Bone marrow smear; 40× oil immersion — 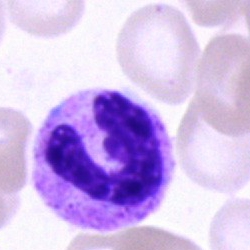

{"cell_type": "polymorphonuclear neutrophil"}